Bone marrow smear
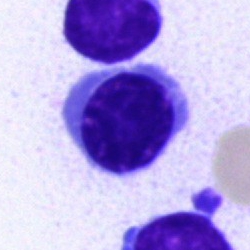

Classification — normoblast.